Bone marrow aspirate smear; brightfield, 40× oil-immersion objective; May-Grünwald-Giemsa stain:
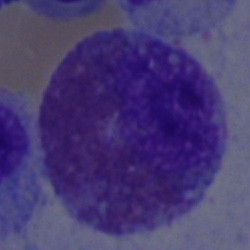

This is an eosinophilic granulocyte.